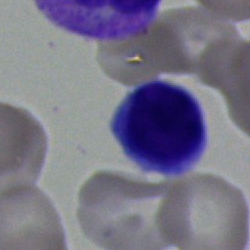 Impression → lymphocyte.